Bone marrow smear: 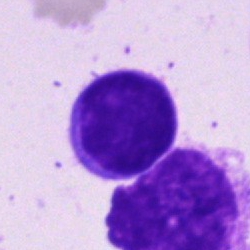

Morphology — lymphocyte.